40× oil immersion. Bone marrow smear
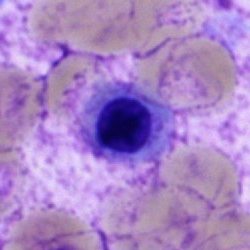 The morphological class is nucleated red cell.